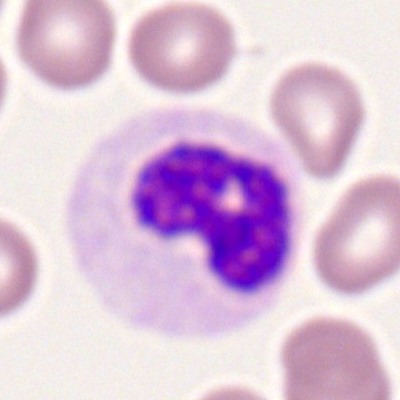
Q: What is shown here?
A: Polymorphonuclear neutrophil.